Bone marrow aspirate smear. Single-cell crop.
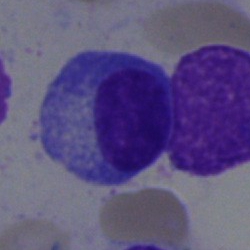

{"cell_type": "plasma cell", "lineage": "lymphoid"}